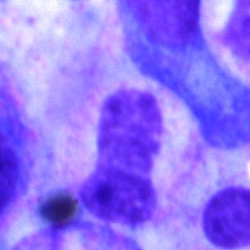 Cell: neutrophil (band).